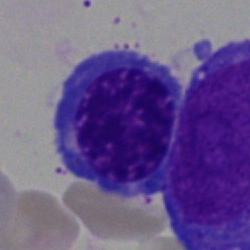 Morphological class: normoblast.